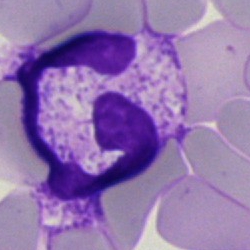
Single-cell crop from a bone marrow smear: segmented neutrophil.